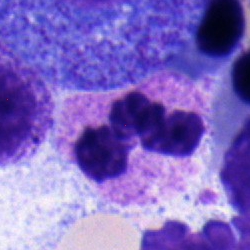Morphology — polymorphonuclear neutrophil.